Bone marrow smear; cell of interest centered in the field — 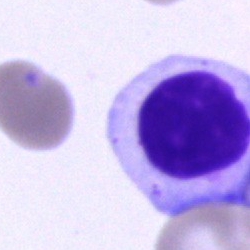
{"cell_type": "lymphocyte"}